Bone marrow smear.
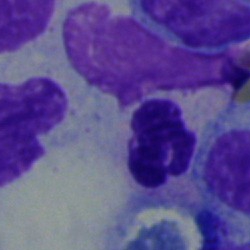Impression → neutrophil (segmented).